Bone marrow smear; cropped around one cell: 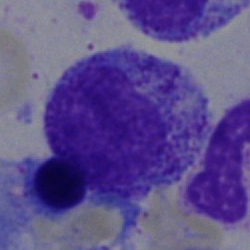
The classification is promyelocyte.